250×250 · bone marrow aspirate smear.
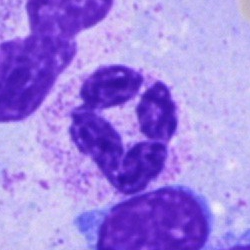

Impression — segmented neutrophil.